100× oil immersion. Peripheral blood film. Field centered on one cell — 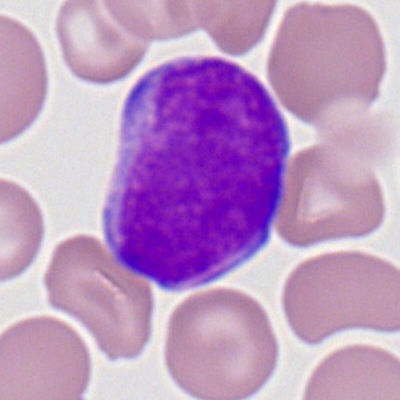 Cell at the center identified as a myeloblast.